May-Grünwald-Giemsa/Pappenheim stain; brightfield microscopy, 40× oil immersion; bone marrow aspirate smear:
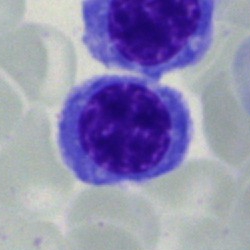 Cell — nucleated red blood cell.